Bone marrow smear · brightfield, 40× oil-immersion objective — 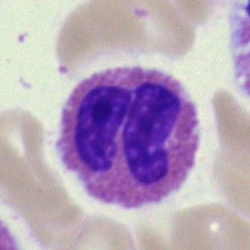Q: What cell is this?
A: An eosinophilic granulocyte.